Bone marrow aspirate smear. Brightfield, 40× oil-immersion objective: 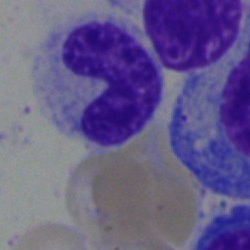 Band neutrophil.